Pappenheim-stained. Bone marrow smear
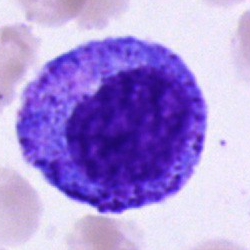

Classification — progranulocyte.